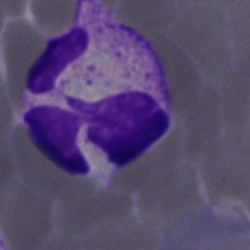

Q: What type of cell is this?
A: This is a neutrophil (segmented).